Brightfield, 40× oil-immersion objective · bone marrow smear: 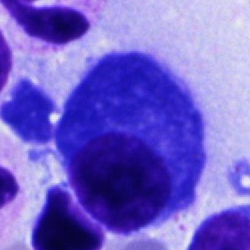 Cell type = plasma cell.